40× objective, oil immersion · bone marrow smear: 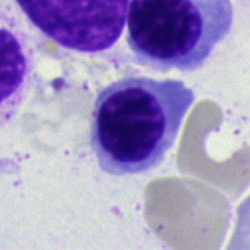

{"cell_type": "normoblast"}